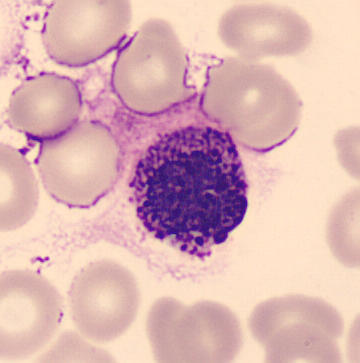 Q: What cell is this?
A: A basophilic granulocyte.